Field centered on one cell · bone marrow smear.
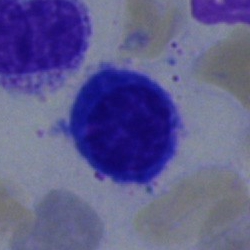

A normoblast.